MGG-stained · field centered on one cell · bone marrow aspirate smear: 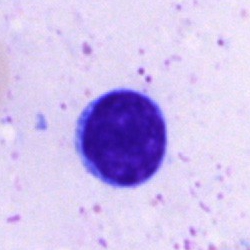Q: What is shown here?
A: Lymphocyte.